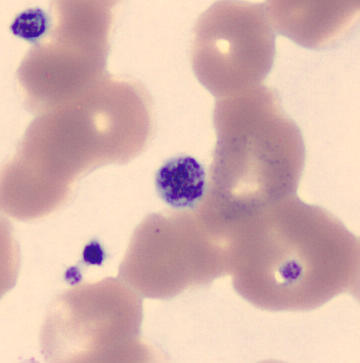 Peripheral blood smear.

Q: What is shown here?
A: A platelet (thrombocyte).